Bone marrow aspirate smear. 40× objective, oil immersion: 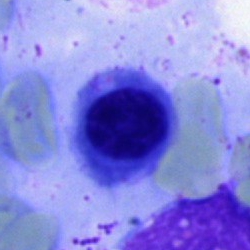

Classification = erythroblast.